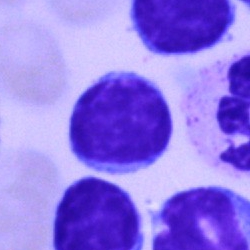
Q: What type of cell is this?
A: It is a lymphocyte.